Bone marrow aspirate smear — 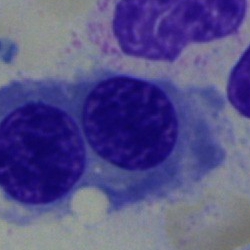

Q: What is the morphological classification of this cell?
A: It is a nucleated red cell.